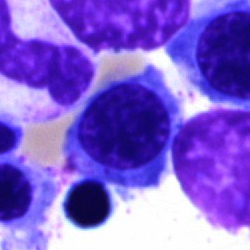 Cell at the center identified as a normoblast.